Bone marrow aspirate smear. May-Grünwald-Giemsa/Pappenheim stain — 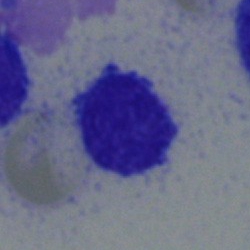Q: What type of cell is this?
A: A lymphocyte.